Bone marrow smear · 250×250 · 40× oil immersion
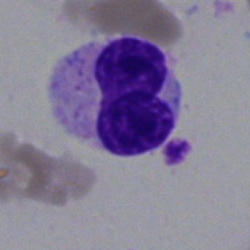Specimen: bone marrow smear.
Cell type: polymorphonuclear neutrophil.
Lineage: myeloid.